100× oil immersion. Peripheral blood film — 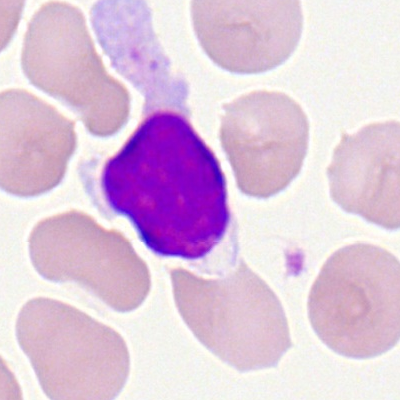
Cell = typical lymphocyte.